Bone marrow aspirate smear.
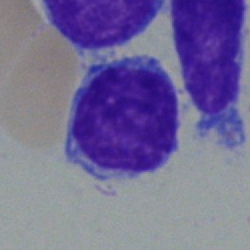The classification is lymphocyte.